Bone marrow aspirate smear.
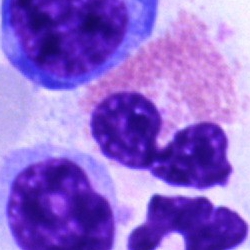 Q: Which cell type is shown here?
A: It is an eosinophilic granulocyte.